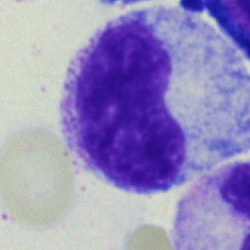
Band neutrophil.